MGG-stained; bone marrow aspirate smear:
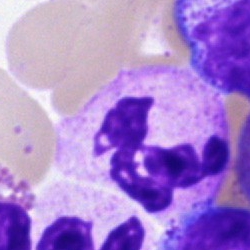

Specimen: bone marrow smear.
Classification: polymorphonuclear neutrophil.
Lineage: myeloid.